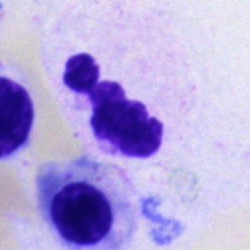

Impression → neutrophil (segmented).